Bone marrow aspirate smear:
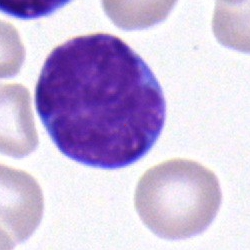 Impression → lymphocyte.